250 by 250 pixels · bone marrow smear.
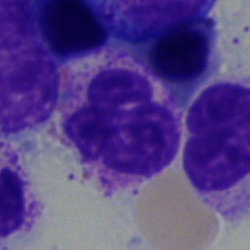

Q: What type of cell is this?
A: A polymorphonuclear neutrophil.